Bone marrow aspirate smear — 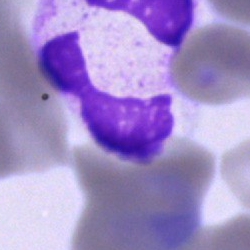
Q: What cell is this?
A: Unidentifiable cell.